Bone marrow aspirate smear:
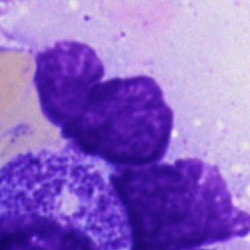

Q: What is shown here?
A: Artefact.